Bone marrow smear: 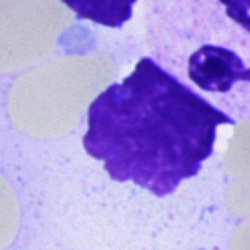
{"cell_type": "artefact"}